250 by 250 pixels; bone marrow smear:
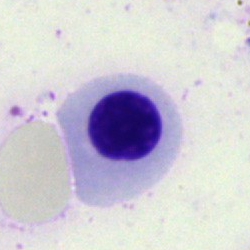

The classification is nucleated red cell.